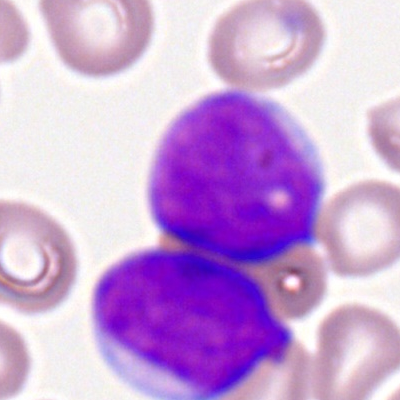 Cell type: myeloid blast.